Bone marrow aspirate smear · May-Grünwald-Giemsa stain: 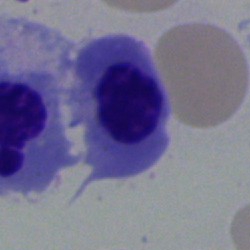
Impression — nucleated red cell.